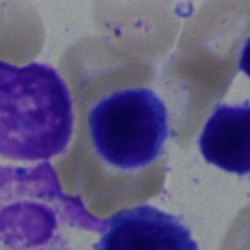Q: Identify the cell.
A: It is a lymphocyte.